Bone marrow aspirate smear — 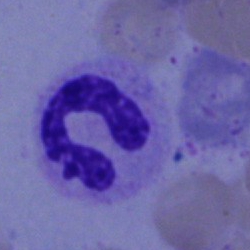 Q: What is the morphological classification of this cell?
A: A polymorphonuclear neutrophil.